May-Grünwald-Giemsa stain. Cropped around one cell. Bone marrow smear
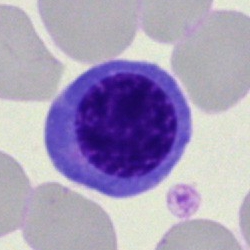

Morphology consistent with a nucleated red cell.